40× oil immersion · bone marrow aspirate smear: 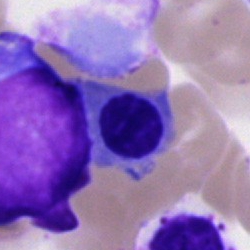 Q: What is the morphological classification of this cell?
A: Nucleated red cell.